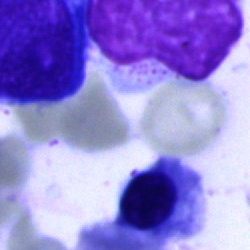
Erythroblast.